Bone marrow smear; image size 250×250:
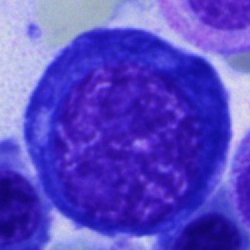 {"cell_type": "nucleated red blood cell", "lineage": "erythroid"}